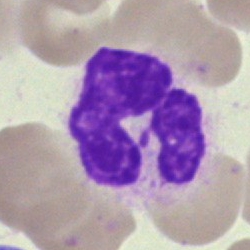Morphological class: neutrophil (segmented).